Bone marrow aspirate smear; 40× oil immersion:
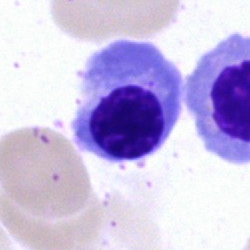

Classification — nucleated red blood cell.